Bone marrow aspirate smear · single-cell crop
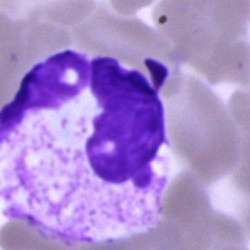
A neutrophil (segmented).